Bone marrow smear:
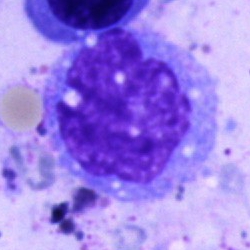Q: Which cell type is shown here?
A: It is a monocyte.